Bone marrow aspirate smear. 250 by 250 pixels. Brightfield, 40× oil-immersion objective — 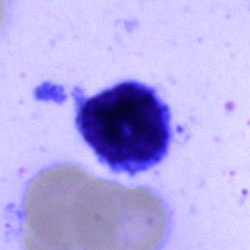Q: What is the morphological classification of this cell?
A: This is a lymphocyte.